Bone marrow aspirate smear
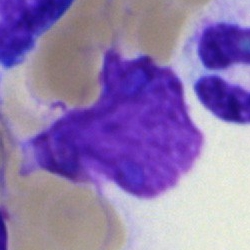
Specimen: bone marrow aspirate smear.
Cell type: artifact.